Bone marrow smear — 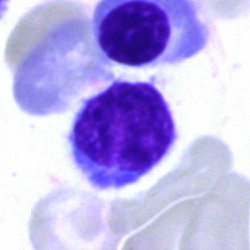Q: What cell is this?
A: It is a lymphocyte.